Peripheral blood film: 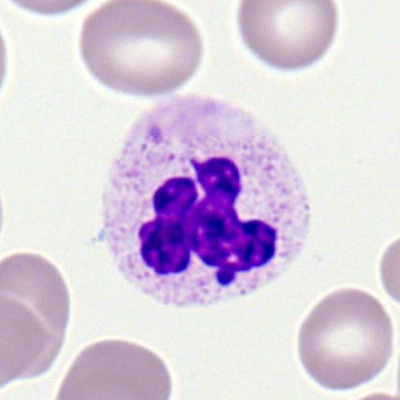 Morphological class: polymorphonuclear neutrophil.